250×250 · brightfield microscopy, 40× oil immersion · bone marrow aspirate smear: 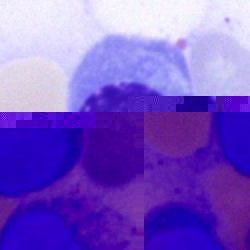 Q: What cell is this?
A: Normoblast.